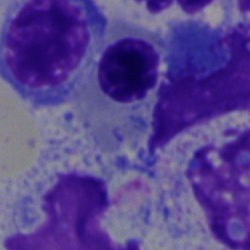

Morphology — nucleated red blood cell.